Peripheral blood smear — 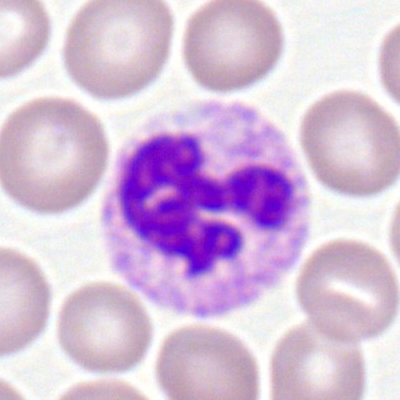

Specimen: peripheral blood smear.
Cell type: neutrophil (segmented).
Lineage: myeloid.